Bone marrow smear: 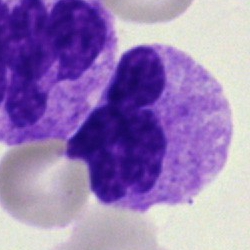Cell — segmented neutrophil.